Bone marrow aspirate smear · brightfield, 40× oil-immersion objective · image size 250×250 — 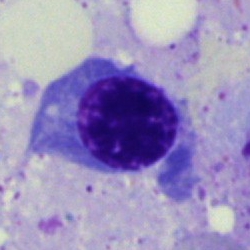
Morphology consistent with a nucleated red cell.